Pappenheim-stained · bone marrow aspirate smear: 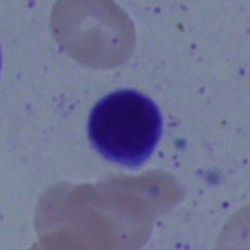 Q: What is shown here?
A: Lymphocyte.